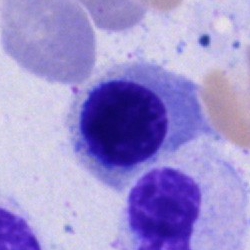

Morphology — normoblast.